MGG-stained. Image size 250×250. Bone marrow smear:
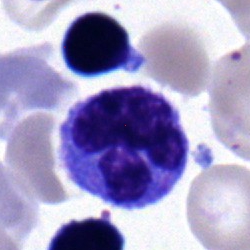 Cell at the center identified as a monocyte.